Bone marrow aspirate smear. MGG-stained
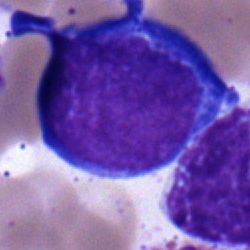 Pronormoblast.